Peripheral blood smear — 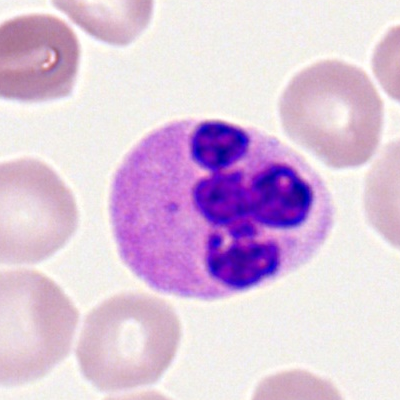Cell at the center identified as a neutrophil (segmented).